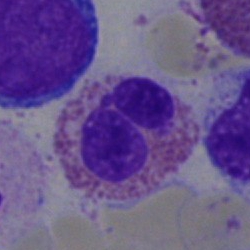

The classification is eosinophil.